Bone marrow smear — 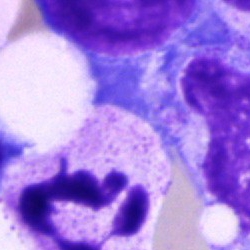This is a segmented neutrophil.